Brightfield microscopy, 40× oil immersion; bone marrow smear: 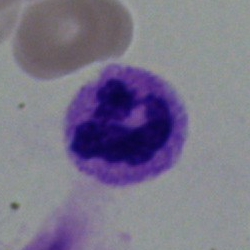 This is a segmented neutrophil.